Peripheral blood film · 400×400:
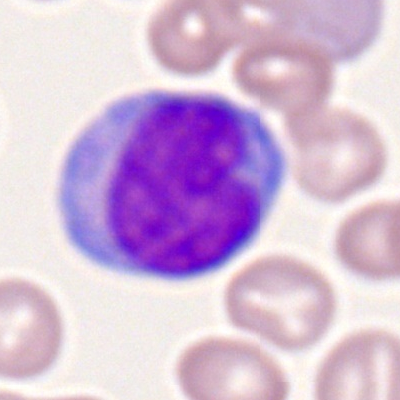
Morphology consistent with a monocyte.